Bone marrow aspirate smear — 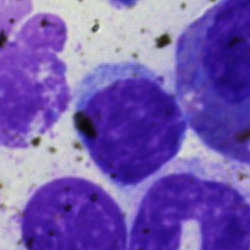 Morphology — lymphocyte.